Bone marrow smear · single-cell crop: 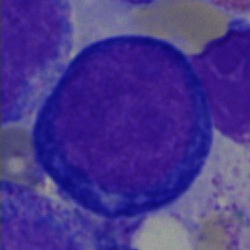

Q: What type of cell is this?
A: It is a proerythroblast.